Pappenheim-stained · bone marrow aspirate smear:
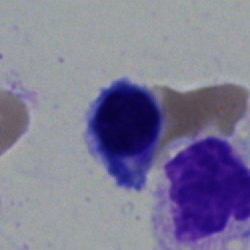 Cell = nucleated red cell.